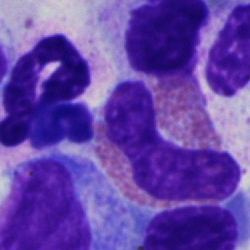

Bone marrow smear showing an eosinophil.